Field centered on one cell; bone marrow smear
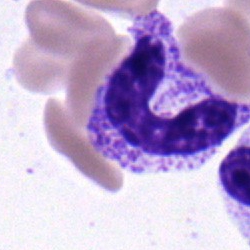 Band-form neutrophil.